Bone marrow aspirate smear. May-Grünwald-Giemsa stain. Cell of interest centered in the field
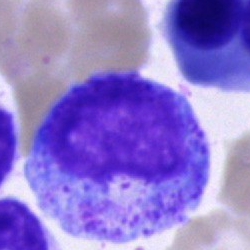Cell type = promyelocyte.